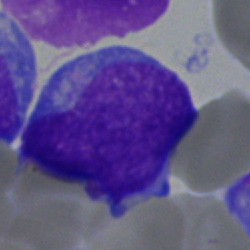
Specimen: bone marrow aspirate smear.
Morphological class: blast.